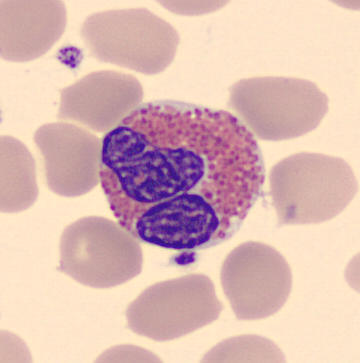

Specimen: peripheral blood smear.
Morphological class: eosinophilic granulocyte.
Lineage: myeloid.